MGG stain · cropped around one cell · peripheral blood smear.
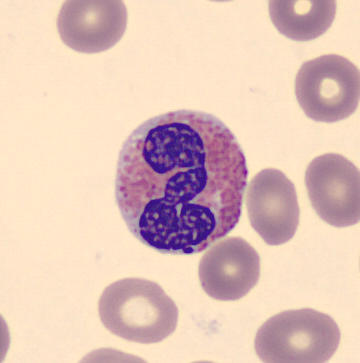Impression — eosinophilic granulocyte.